Bone marrow smear: 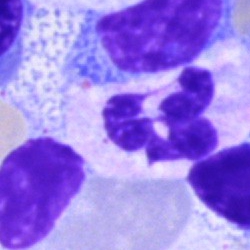Morphological class = polymorphonuclear neutrophil.